Bone marrow smear: 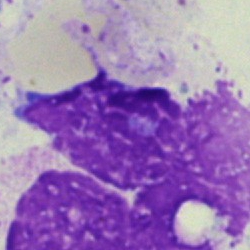Q: What is shown here?
A: It is an artifact.